Bone marrow aspirate smear — 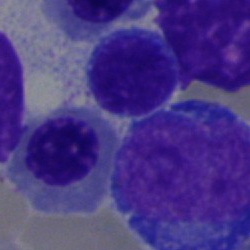Morphology consistent with a nucleated red blood cell.